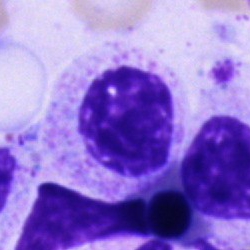
{"cell_type": "myelocyte"}